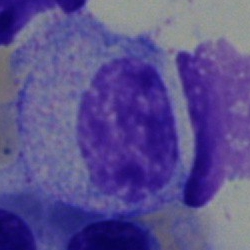 A myelocyte on a bone marrow smear.